Bone marrow aspirate smear.
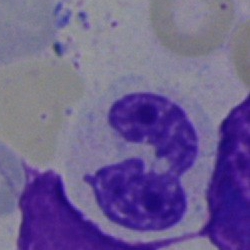
The classification is neutrophil (segmented).